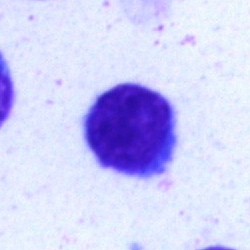

A lymphocyte.